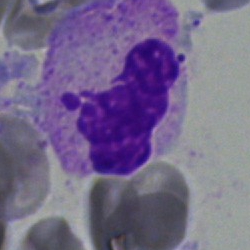Impression — neutrophil (segmented).